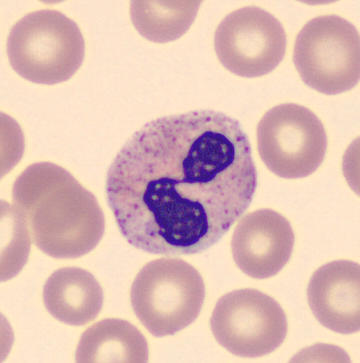

Image: Peripheral blood smear.
Impression → neutrophil (segmented).